Bone marrow smear:
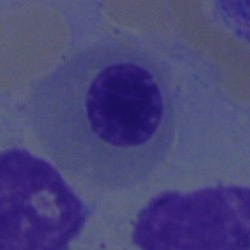{"cell_type": "nucleated red blood cell"}